Bone marrow aspirate smear — 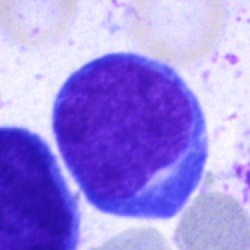Showing a blast.